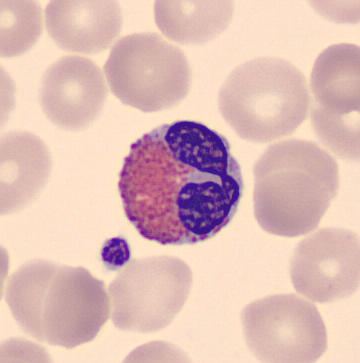

Morphology → eosinophilic granulocyte. Image: 360×363; peripheral blood smear; imaged on a CellaVision DM96 analyser.